Brightfield microscopy, 40× oil immersion; bone marrow smear: 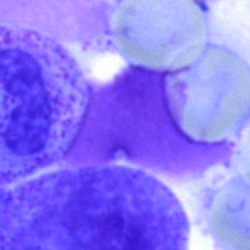

Classification: unidentifiable cell.